250×250 px · MGG-stained · bone marrow aspirate smear
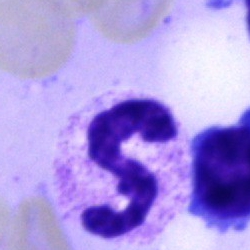 Cell type: neutrophil (segmented).